Bone marrow smear — 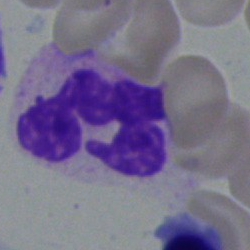Specimen: bone marrow aspirate smear.
Classification: segmented neutrophil.